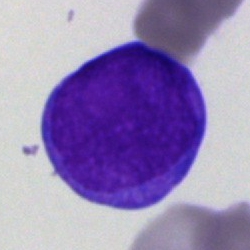

Showing a blast cell.